Bone marrow smear; cropped around one cell; 40× oil immersion
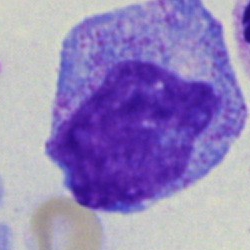
Specimen: bone marrow aspirate smear.
Classification: progranulocyte.
Lineage: myeloid.